Peripheral blood smear. Image size 400×400. Cropped around one cell:
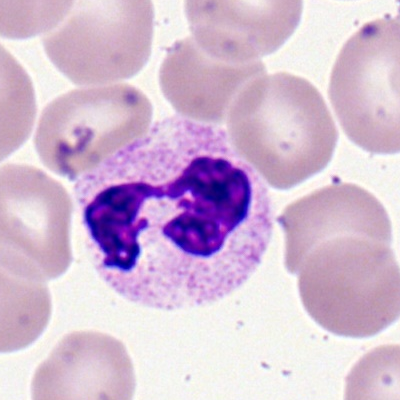

Cell at the center identified as a segmented neutrophil.